Bone marrow aspirate smear: 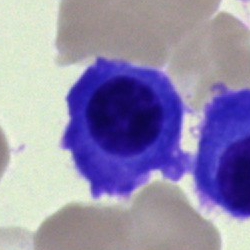Morphology consistent with a plasmacyte.